Peripheral blood film. Field centered on one cell — 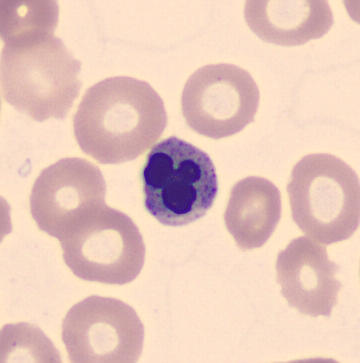Q: What is this?
A: An erythroblast.